Bone marrow aspirate smear; brightfield, 40× oil-immersion objective — 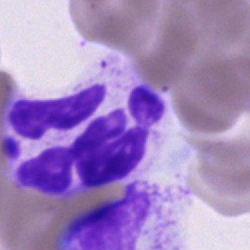
Cell = neutrophil (segmented).